Bone marrow aspirate smear — 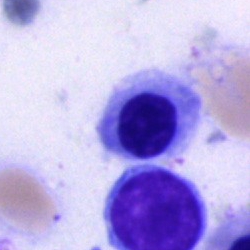

Showing a nucleated red blood cell.